Bone marrow smear. Pappenheim-stained — 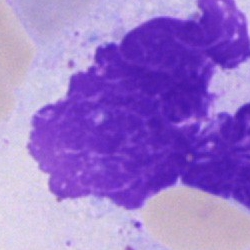

Cell type = artifact.